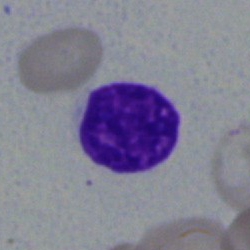Specimen: bone marrow aspirate smear.
Cell: lymphocyte.
Lineage: lymphoid.